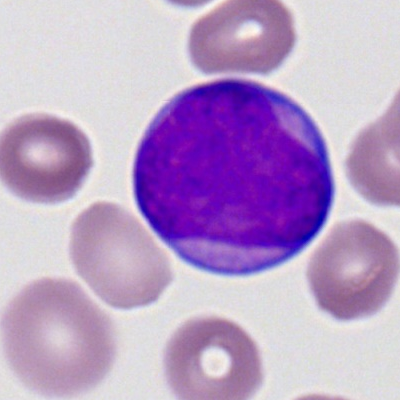

Morphological class — myeloid blast.